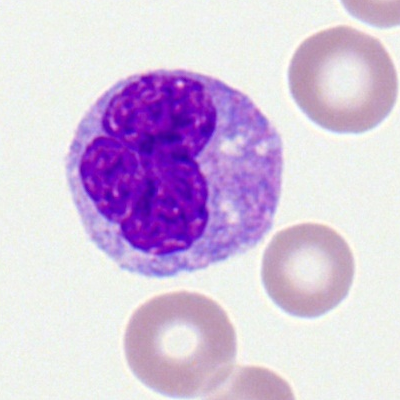

Monocyte.